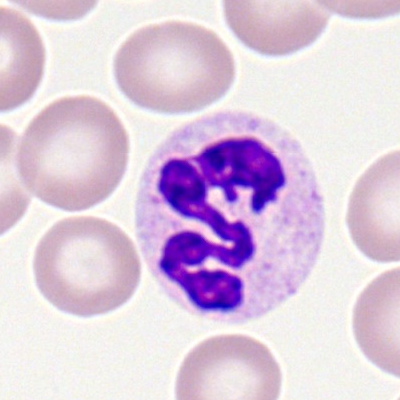 Specimen: peripheral blood smear.
Cell type: polymorphonuclear neutrophil.
Lineage: myeloid.